Bone marrow smear. May-Grünwald-Giemsa/Pappenheim stain. Brightfield microscopy, 40× oil immersion — 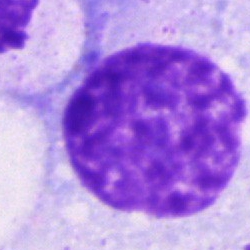 Specimen: bone marrow aspirate smear.
Cell type: artifact.